40× objective, oil immersion. Bone marrow smear — 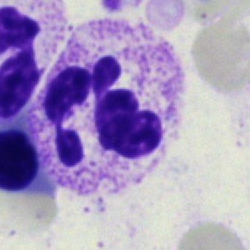
Showing a polymorphonuclear neutrophil.